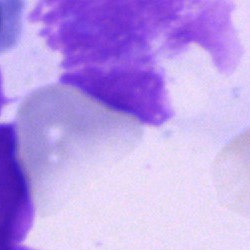

The cell shown is an artifact.